May-Grünwald-Giemsa stain; bone marrow aspirate smear — 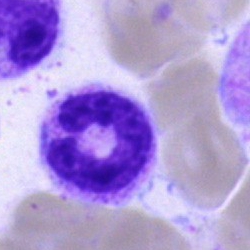Showing a band-form neutrophil.